Bone marrow aspirate smear; cell of interest centered in the field: 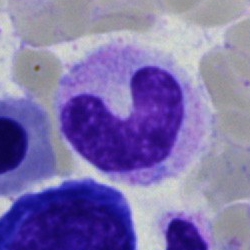 Classification — band-form neutrophil.